Bone marrow aspirate smear
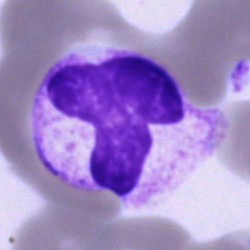Morphology — neutrophil (segmented).